Bone marrow smear
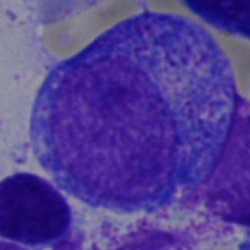
Showing a progranulocyte.